MGG-stained; bone marrow aspirate smear
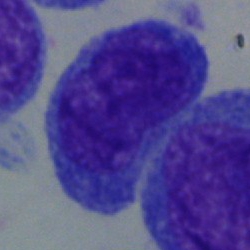{"cell_type": "blast"}